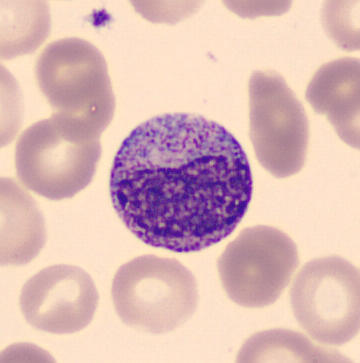
Showing a myelocyte.